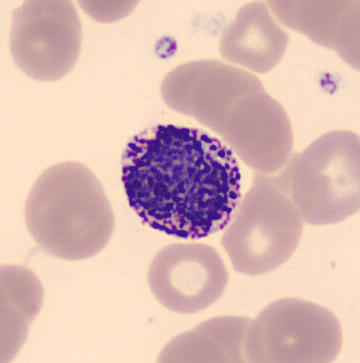 Preparation: Peripheral blood smear. Cropped around one cell.
Morphological class = basophilic granulocyte.